Bone marrow smear. Image size 250×250:
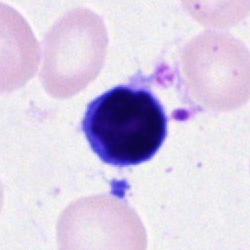
Q: What cell is this?
A: This is a lymphocyte.